Bone marrow smear: 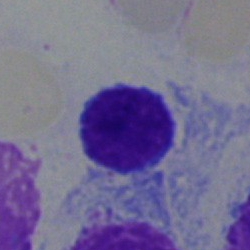 Specimen: bone marrow aspirate smear.
Morphological class: lymphocyte.